Bone marrow smear. Brightfield microscopy, 40× oil immersion.
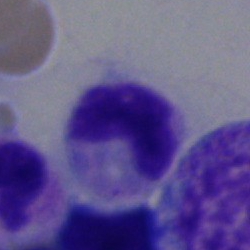

Morphology consistent with a band-form neutrophil.